Bone marrow smear — 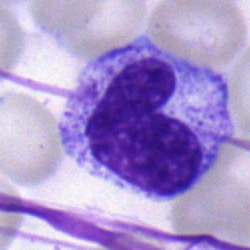
Impression — stab cell.